Cell of interest centered in the field; 250×250; bone marrow smear
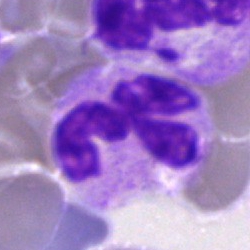 Cell at the center identified as a polymorphonuclear neutrophil.